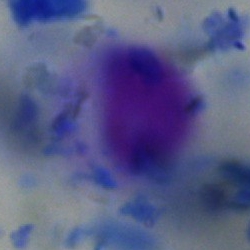

Artifact.